Cropped around one cell. Bone marrow aspirate smear. Image size 250×250.
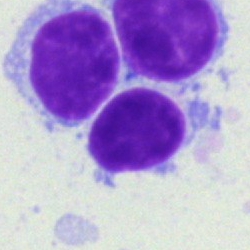
A lymphocyte.